Bone marrow aspirate smear — 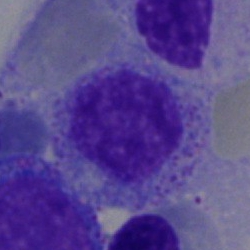{"cell_type": "myelocyte", "lineage": "myeloid"}